Bone marrow smear; brightfield microscopy, 40× oil immersion; 250 by 250 pixels.
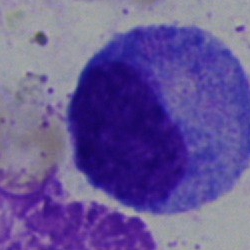This is a promyelocyte.